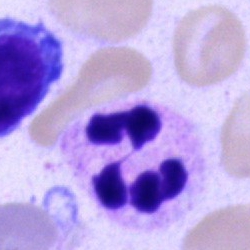Morphology — segmented neutrophil.